250×250; MGG-stained; bone marrow aspirate smear:
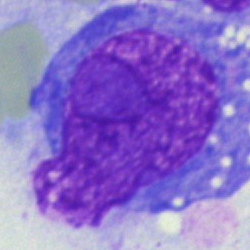 Q: What is shown here?
A: Artifact.